Bone marrow smear.
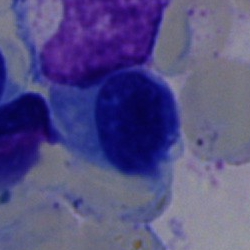

Q: What cell is this?
A: Normoblast.